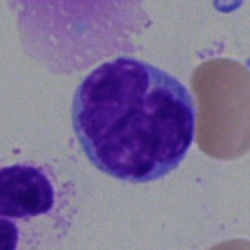Morphological class = lymphocyte.